Cropped around one cell · bone marrow aspirate smear — 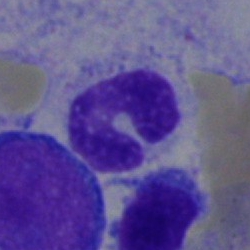
Cell = band-form neutrophil.